Single-cell crop; bone marrow aspirate smear; 40× oil immersion:
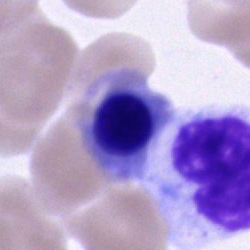Morphology consistent with an erythroblast.